Bone marrow aspirate smear:
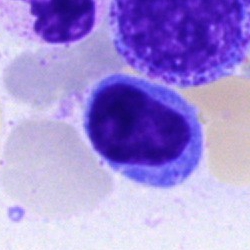

Classification = lymphocyte.